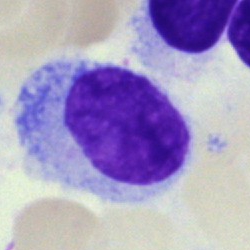 Morphological class = hairy cell.